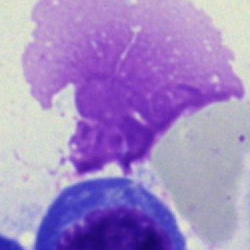Showing an artifact.